Bone marrow smear.
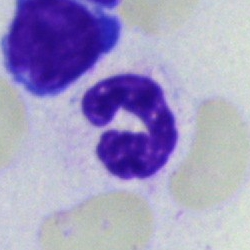 Specimen: bone marrow aspirate smear.
Cell: polymorphonuclear neutrophil.